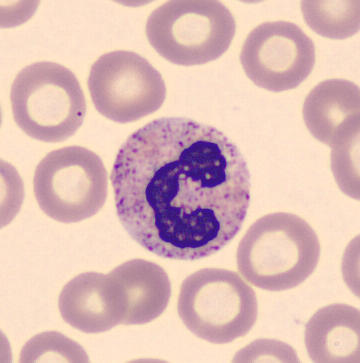

Specimen: peripheral blood film.
Classification: neutrophil (segmented).